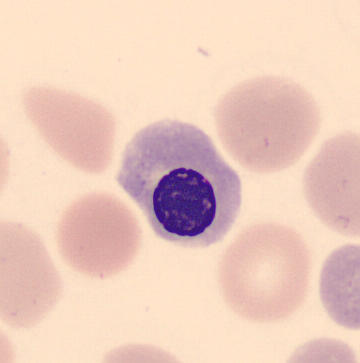Q: What is this?
A: A nucleated red cell.